Bone marrow aspirate smear:
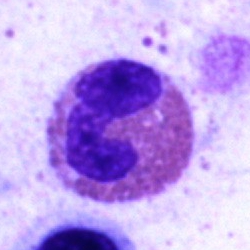 The morphological class is eosinophilic granulocyte.